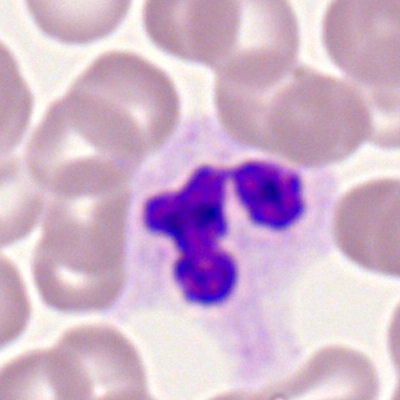Specimen: peripheral blood film.
Classification: polymorphonuclear neutrophil.
Lineage: myeloid.